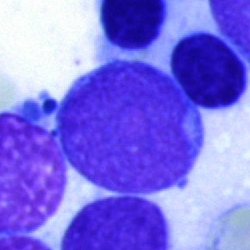 A blast.